Bone marrow aspirate smear. Pappenheim-stained.
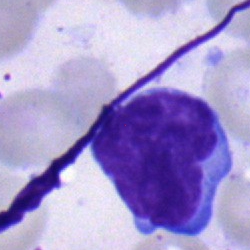

The cell shown is a lymphocyte.